Bone marrow smear — 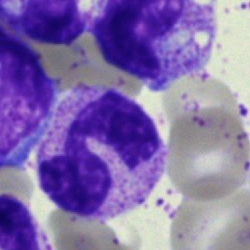The cell shown is a segmented neutrophil.